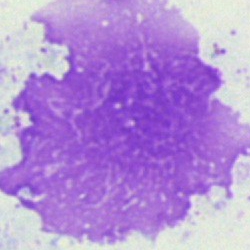Cell type: artifact.